Peripheral blood smear. Romanowsky-type stain: 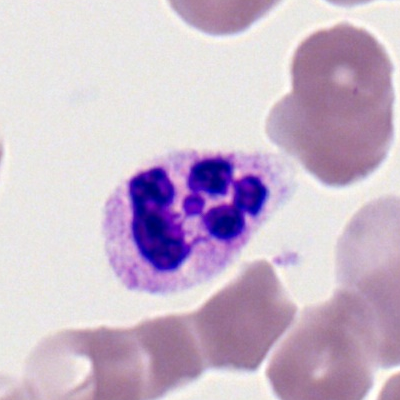 Q: What cell is this?
A: Neutrophil (segmented).